Field centered on one cell. Bone marrow smear:
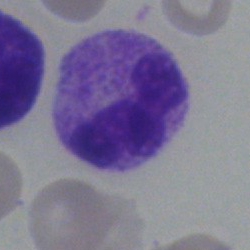 Q: What is shown here?
A: It is a neutrophil (segmented).